Romanowsky-type stain. Peripheral blood smear — 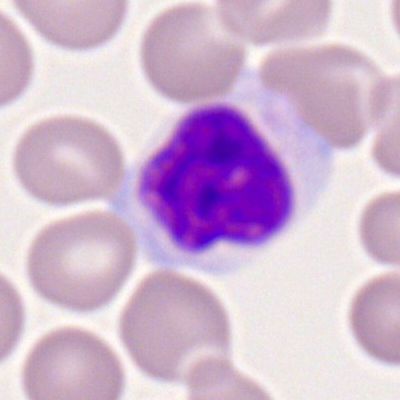
The cell shown is a lymphocyte.